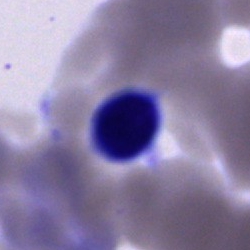

Bone marrow smear showing an unidentifiable cell.